Bone marrow smear: 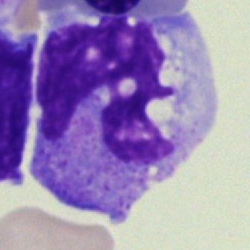 Q: Identify the cell.
A: It is a monocyte.